Bone marrow smear.
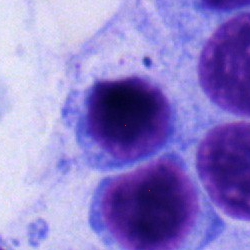

Morphological class = lymphocyte.